250 by 250 pixels · bone marrow aspirate smear.
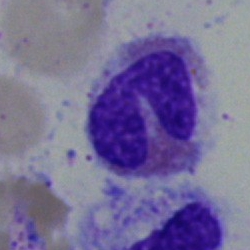

Specimen: bone marrow smear.
Cell: eosinophilic granulocyte.